Bone marrow aspirate smear: 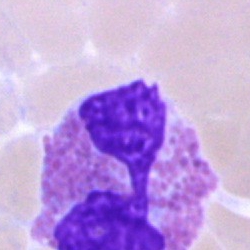 Morphology → eosinophil.